Bone marrow smear
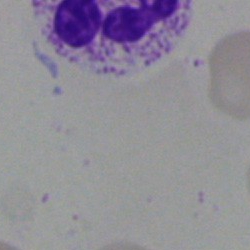
Q: What is shown here?
A: This is an artifact.